Bone marrow aspirate smear:
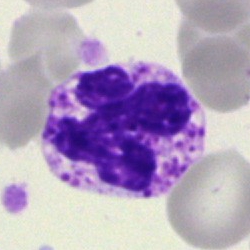

Specimen: bone marrow aspirate smear.
Classification: neutrophil (segmented).
Lineage: myeloid.